Peripheral blood film; single-cell crop; 400 by 400 pixels
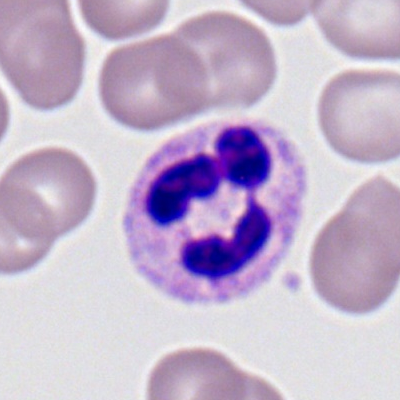 {"cell_type": "neutrophil (segmented)", "lineage": "myeloid"}